Brightfield, 40× oil-immersion objective; bone marrow aspirate smear:
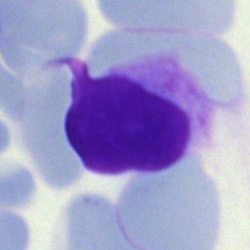 The cell type is artefact.